40× oil immersion. May-Grünwald-Giemsa/Pappenheim stain. Bone marrow smear — 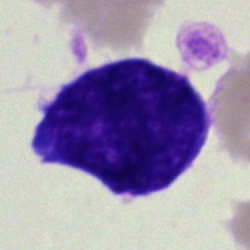Cell at the center identified as a blast.